Bone marrow aspirate smear; 40× objective, oil immersion: 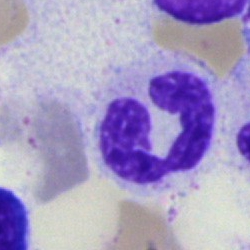 {"cell_type": "polymorphonuclear neutrophil"}